MGG-stained. Bone marrow smear.
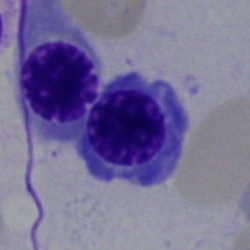
The cell shown is an erythroblast.